Bone marrow aspirate smear — 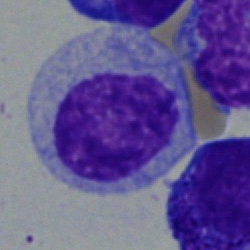The cell is myelocyte.